Bone marrow smear — 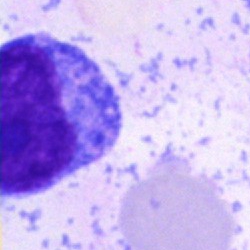
Impression → blast cell.